Peripheral blood film: 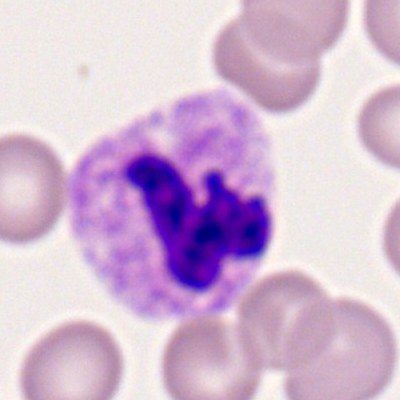

Classification — segmented neutrophil.